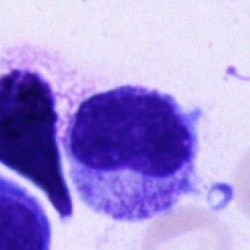

Impression — metamyelocyte.